Bone marrow aspirate smear
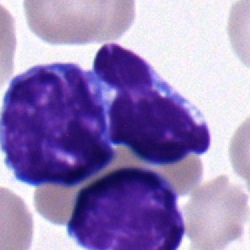
Morphology — lymphocyte.